Peripheral blood smear; brightfield, 100× oil-immersion objective: 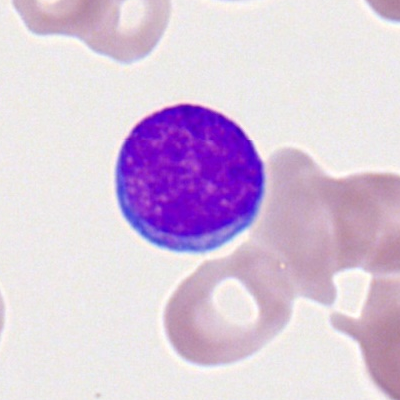
A myeloid blast.